Brightfield, 40× oil-immersion objective. Bone marrow aspirate smear: 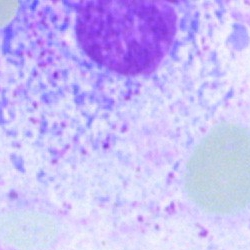
The cell is artefact.